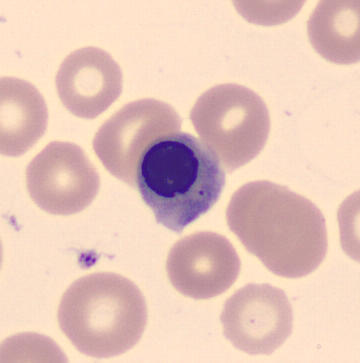
Q: What is shown here?
A: A nucleated red blood cell.